May-Grünwald-Giemsa stain; bone marrow aspirate smear; brightfield, 40× oil-immersion objective.
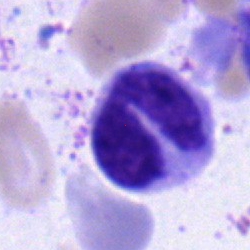 A monocyte.